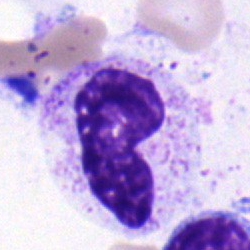

{"cell_type": "band neutrophil", "lineage": "myeloid"}